Brightfield microscopy, 40× oil immersion · bone marrow smear: 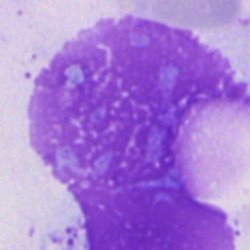An artefact.